Bone marrow aspirate smear: 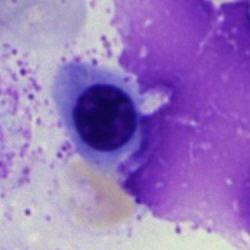
Q: Which cell type is shown here?
A: Normoblast.